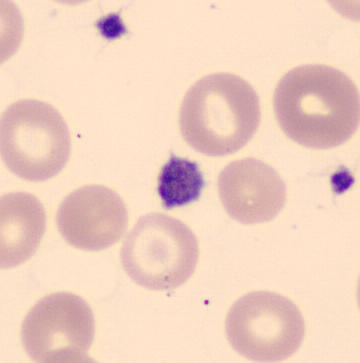
Imaged on a CellaVision DM96 analyser. Peripheral blood smear. Identified as a thrombocyte.